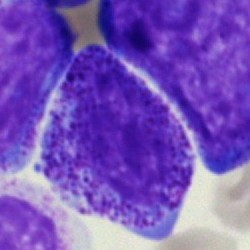Classification — myelocyte.